Bone marrow aspirate smear: 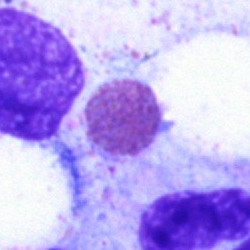Cell: artefact.